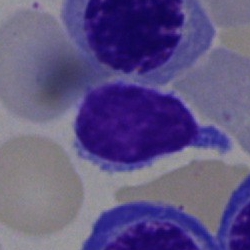Impression — lymphocyte.